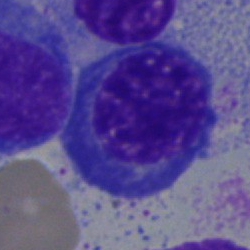 Cell type — erythroblast.